Bone marrow smear; 40× oil immersion.
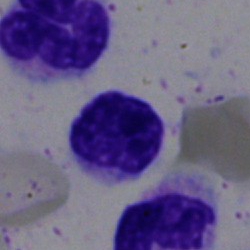{"cell_type": "lymphocyte", "lineage": "lymphoid"}